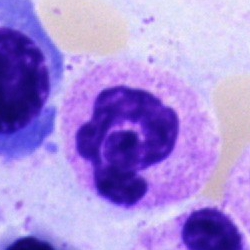The cell type is neutrophil (segmented).